Bone marrow smear.
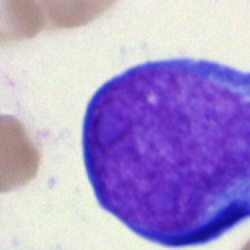

Q: What cell is this?
A: A blast.